Bone marrow smear: 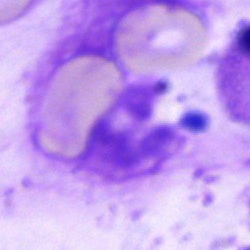 Showing an artifact.